Bone marrow aspirate smear · Pappenheim-stained · brightfield, 40× oil-immersion objective
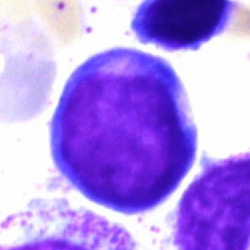 Q: What is shown here?
A: Pronormoblast.